250 by 250 pixels · bone marrow smear · brightfield, 40× oil-immersion objective — 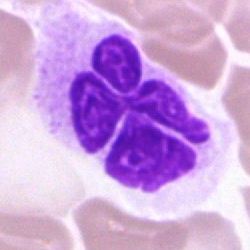
Impression — artifact.